Bone marrow aspirate smear · 250 by 250 pixels — 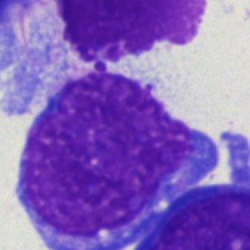Morphology → blast.